40× objective, oil immersion; 250×250; bone marrow aspirate smear — 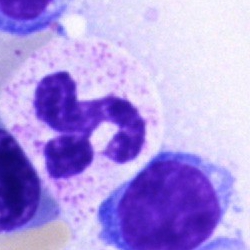Q: What is shown here?
A: It is a segmented neutrophil.